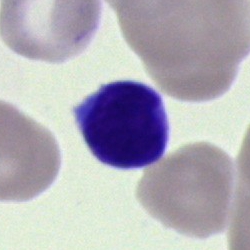A lymphocyte.